Bone marrow aspirate smear.
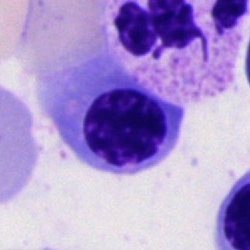 Morphology → normoblast.